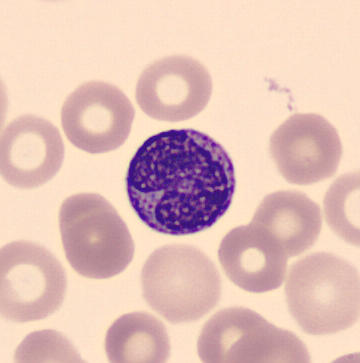Metamyelocyte.
Peripheral blood smear · 360×363.